250×250; bone marrow smear; field centered on one cell: 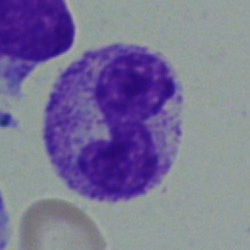

Morphological class = band neutrophil.